Bone marrow smear.
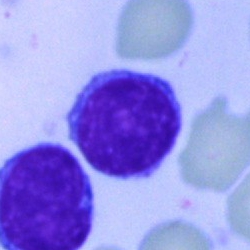Q: Identify the cell.
A: A lymphocyte.